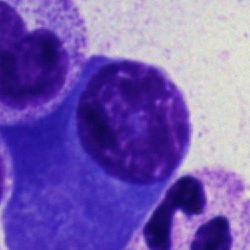

This is a plasma cell.